Cell of interest centered in the field · bone marrow aspirate smear · brightfield microscopy, 40× oil immersion.
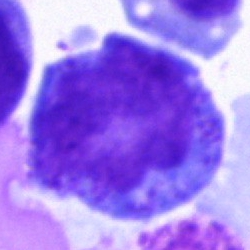
Cell type = promyelocyte.